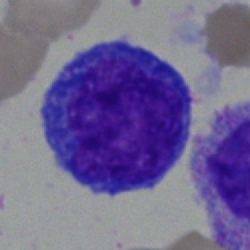 Q: What cell is this?
A: It is a blast.